Bone marrow smear.
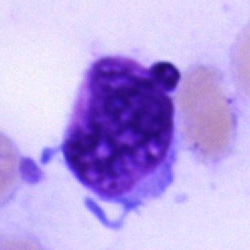
Morphology → artifact.